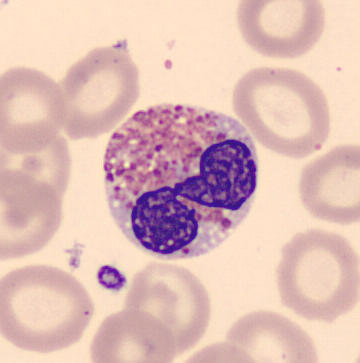 Q: Identify the cell.
A: This is an eosinophilic granulocyte.
Image: Peripheral blood smear; automated cell imaging (CellaVision DM96).